Peripheral blood film; 100× oil immersion, 14.14 px/µm
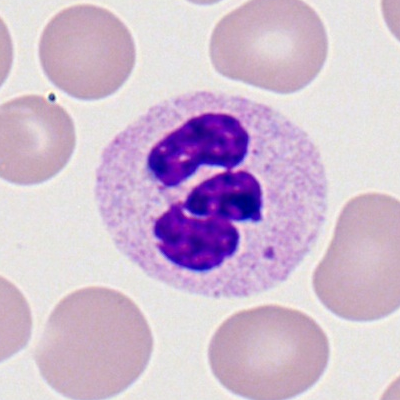Specimen: peripheral blood film.
Morphological class: neutrophil (segmented).